Bone marrow aspirate smear; image size 250×250; cell of interest centered in the field — 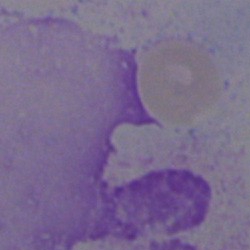

The cell shown is an artifact.